Bone marrow smear; 250×250 px
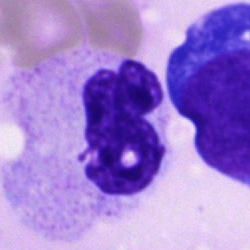 Cell at the center identified as a promyelocyte.